250×250; bone marrow aspirate smear:
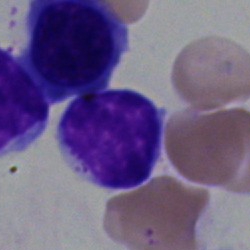
Specimen: bone marrow aspirate smear.
Cell type: lymphocyte.